May-Grünwald-Giemsa stain. Bone marrow smear — 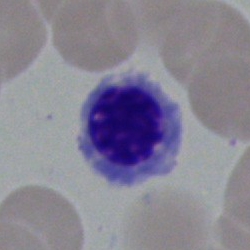 Impression — erythroblast.